250×250; bone marrow aspirate smear: 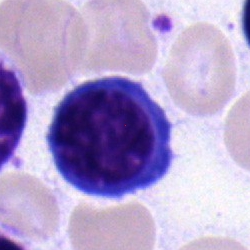
{"cell_type": "nucleated red cell", "lineage": "erythroid"}